Cropped around one cell; peripheral blood film; MGG-stained.
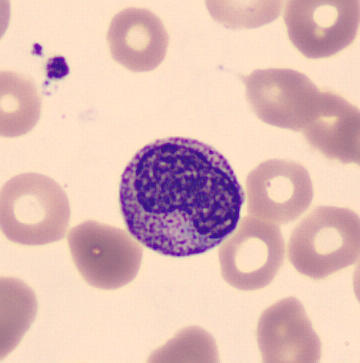

Impression → metamyelocyte.